250 by 250 pixels; bone marrow smear; MGG-stained: 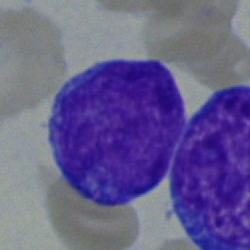

Specimen: bone marrow smear.
Morphological class: blast cell.